Bone marrow aspirate smear; image size 250×250.
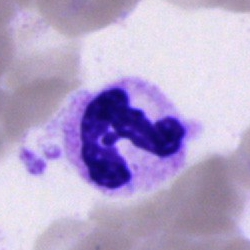

The cell shown is a segmented neutrophil.